Image size 250×250. May-Grünwald-Giemsa stain. Bone marrow aspirate smear.
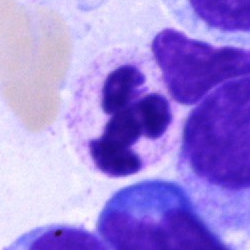Q: What is shown here?
A: This is a segmented neutrophil.